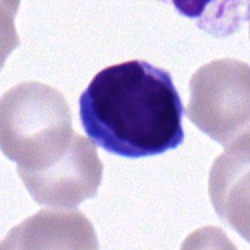 Q: Identify the cell.
A: A lymphocyte.